Bone marrow aspirate smear.
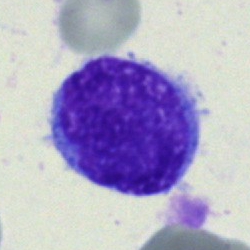 This is a blast cell.